MGG-stained. Bone marrow aspirate smear:
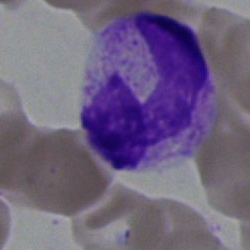
Morphology — band-form neutrophil.